Single-cell crop; bone marrow aspirate smear — 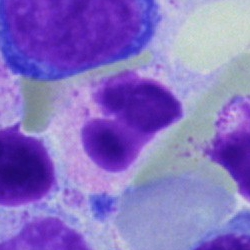
Q: What is the morphological classification of this cell?
A: A band-form neutrophil.